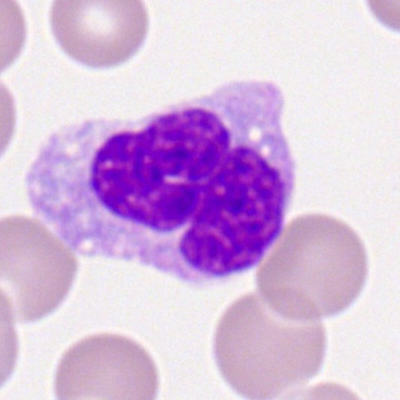This is a monocyte.